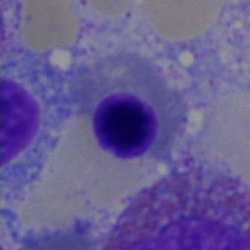
Morphological class = normoblast.